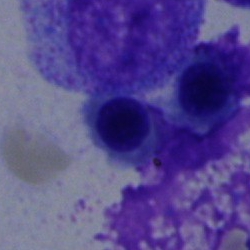{"cell_type": "normoblast"}